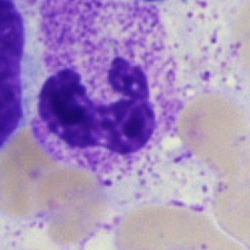
Q: What cell is this?
A: It is a neutrophil (segmented).